Peripheral blood smear: 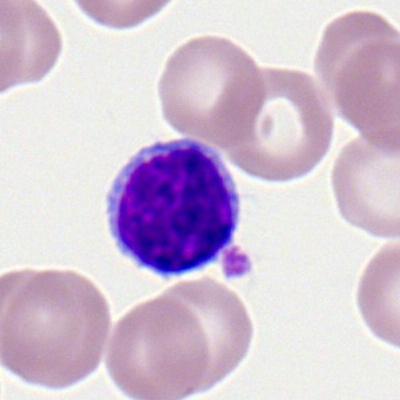 Q: Identify the cell.
A: This is a lymphocyte.